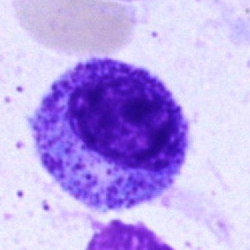

Bone marrow aspirate smear, cell at the center — myelocyte.